Bone marrow smear; field centered on one cell:
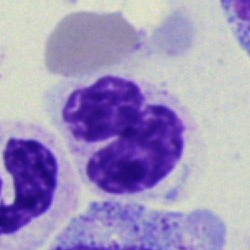Morphology → polymorphonuclear neutrophil.